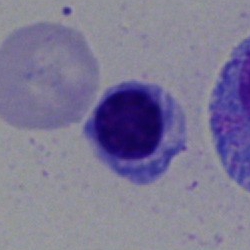
Nucleated red blood cell.